Peripheral blood smear: 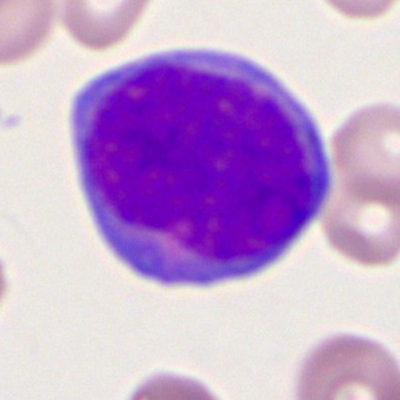

Cell at the center identified as a myeloid blast.